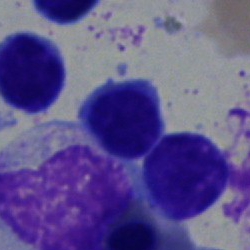 Cell = lymphocyte.